Bone marrow smear.
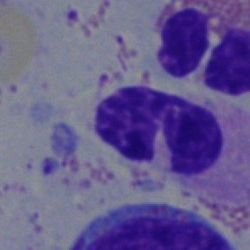
The cell shown is a segmented neutrophil.